Bone marrow aspirate smear: 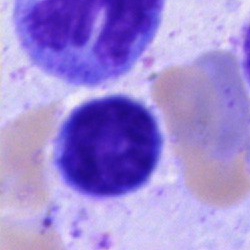Morphology consistent with a lymphocyte.